Bone marrow aspirate smear:
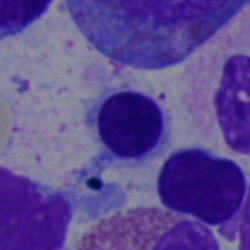

Classification: nucleated red blood cell.